Peripheral blood film — 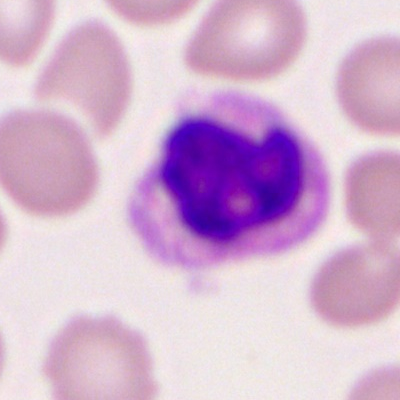

Morphological class — segmented neutrophil.